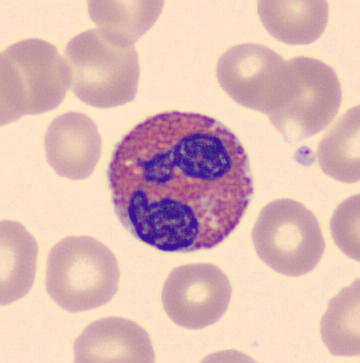

Cell type = eosinophil.
Preparation: Peripheral blood film.